Pappenheim-stained; bone marrow smear:
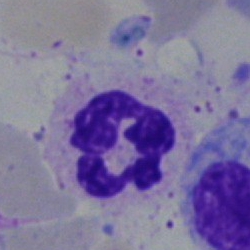 Morphology — segmented neutrophil.